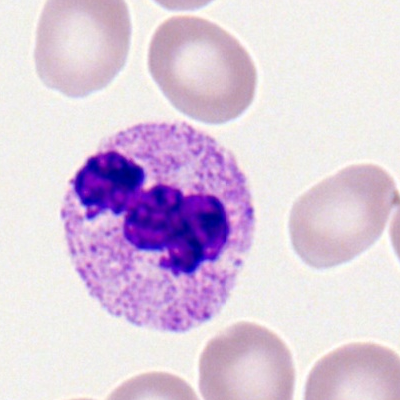This is a polymorphonuclear neutrophil.